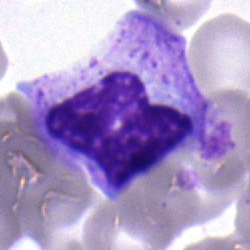The morphological class is metamyelocyte.